Bone marrow smear — 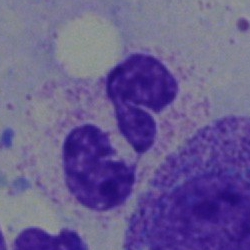Cell at the center identified as a polymorphonuclear neutrophil.